Bone marrow smear · image size 250×250: 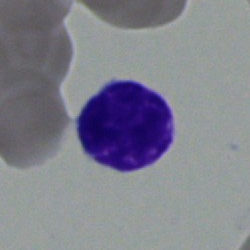

{"cell_type": "lymphocyte", "lineage": "lymphoid"}